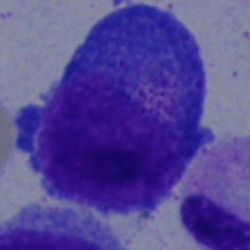Specimen: bone marrow smear.
Classification: progranulocyte.